Brightfield, 40× oil-immersion objective. Bone marrow aspirate smear:
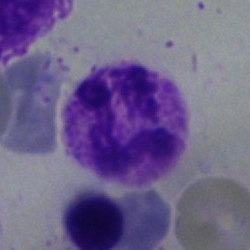

The cell is polymorphonuclear neutrophil.